Peripheral blood film: 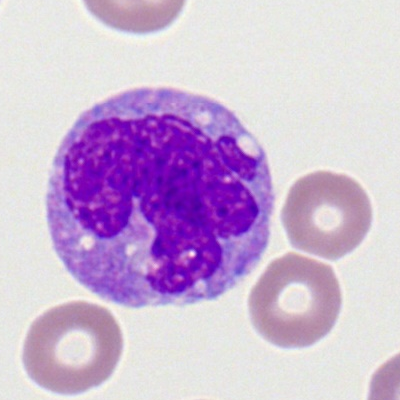 Cell — monocyte.